Peripheral blood smear
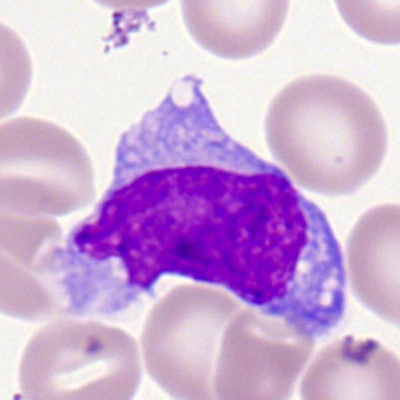

The classification is monocyte.